400×400 px · cropped around one cell · peripheral blood smear.
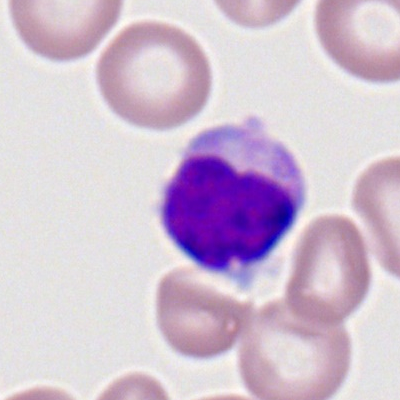 Showing a lymphocyte.